MGG-stained; brightfield, 40× oil-immersion objective; bone marrow smear.
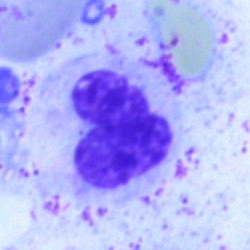
This is a segmented neutrophil.